Peripheral blood smear: 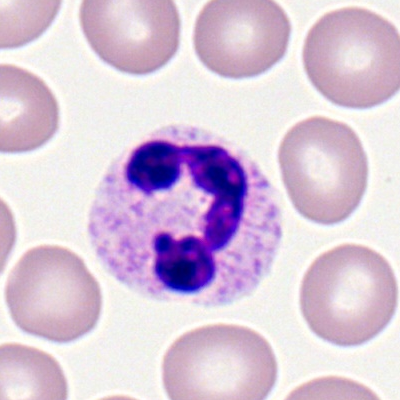
Classification: polymorphonuclear neutrophil.